Cell of interest centered in the field · bone marrow aspirate smear
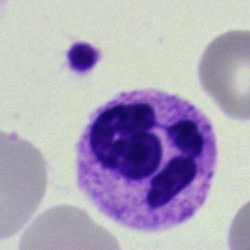 Cell: polymorphonuclear neutrophil.